Bone marrow smear — 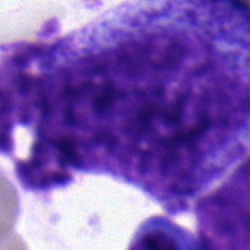

Cell type — progranulocyte.